Peripheral blood smear.
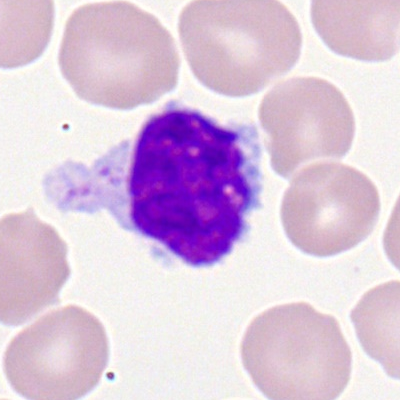Q: What is the morphological classification of this cell?
A: A typical lymphocyte.